May-Grünwald-Giemsa/Pappenheim stain; bone marrow smear.
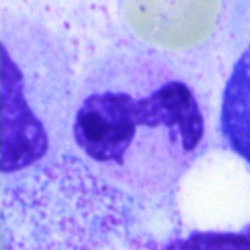 A polymorphonuclear neutrophil.